Bone marrow smear — 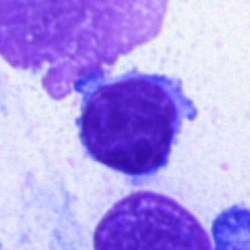Classification — lymphocyte.